Bone marrow aspirate smear:
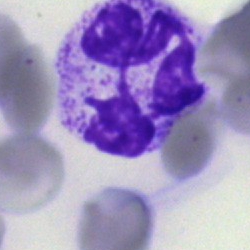
Specimen: bone marrow smear.
Cell: segmented neutrophil.